Image size 250×250; bone marrow aspirate smear:
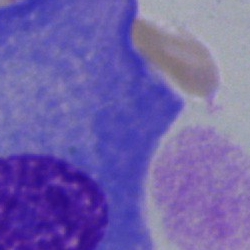 Q: What cell is this?
A: Unidentifiable cell.